40× oil immersion; bone marrow smear; image size 250×250
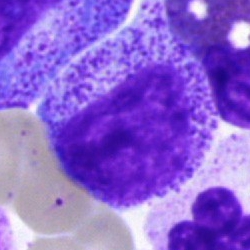
Specimen: bone marrow smear.
Cell type: promyelocyte.